Bone marrow aspirate smear: 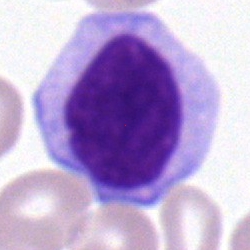 A lymphocyte.